Bone marrow aspirate smear — 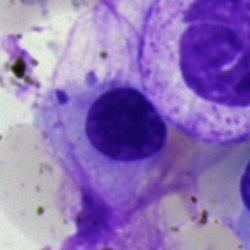Cell = nucleated red blood cell.